Pappenheim-stained; bone marrow aspirate smear: 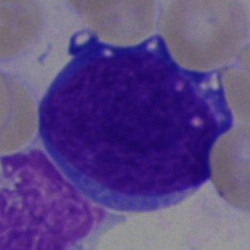
Specimen: bone marrow aspirate smear.
Cell type: blast.